Bone marrow aspirate smear:
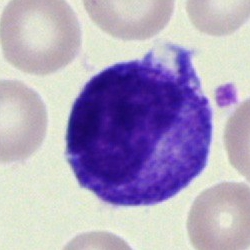A myelocyte.